Bone marrow smear; cropped around one cell:
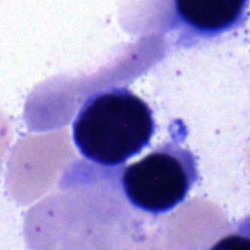Q: What cell is this?
A: It is a lymphocyte.